May-Grünwald-Giemsa/Pappenheim stain. Bone marrow aspirate smear. Field centered on one cell — 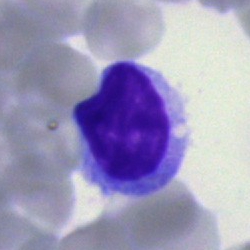
This is a lymphocyte.